Bone marrow smear; 250 by 250 pixels: 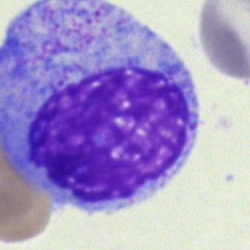Promyelocyte.